Bone marrow aspirate smear: 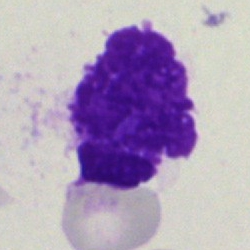 Impression → artifact.